Cell of interest centered in the field · peripheral blood film · May Grünwald-Giemsa stain — 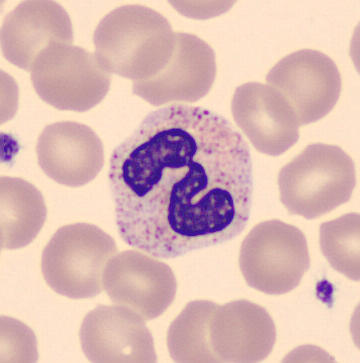Cell type: polymorphonuclear neutrophil.